Bone marrow aspirate smear; 250 by 250 pixels; brightfield, 40× oil-immersion objective: 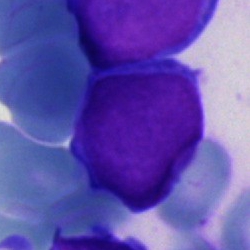

Morphology → blast.